Bone marrow aspirate smear — 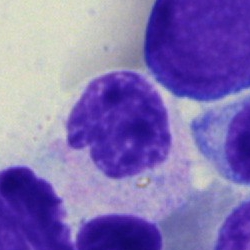Morphology → artifact.